Bone marrow smear:
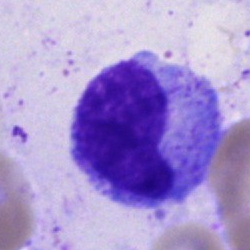Morphological class — progranulocyte.